Bone marrow aspirate smear: 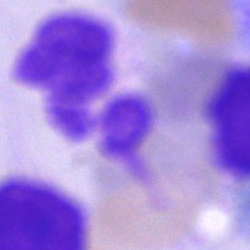

Morphology — artifact.